Bone marrow aspirate smear; cropped around one cell; brightfield, 40× oil-immersion objective
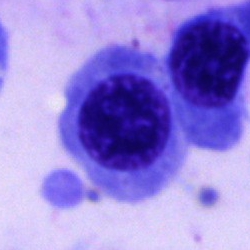 Classification: nucleated red cell.